Peripheral blood smear. 400×400. 100× oil immersion — 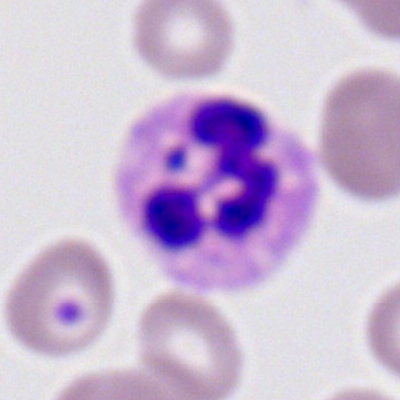 A segmented neutrophil.